40× objective, oil immersion · bone marrow smear · image size 250×250 — 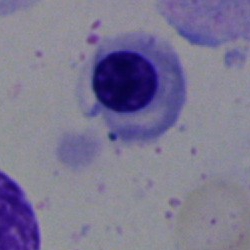
Specimen: bone marrow smear.
Morphological class: normoblast.
Lineage: erythroid.